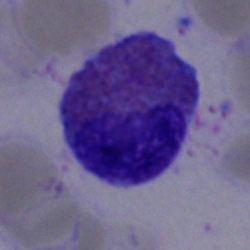Q: Which cell type is shown here?
A: Eosinophil.